Bone marrow aspirate smear; 250×250 — 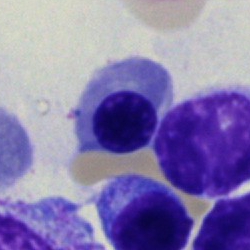 The cell shown is an erythroblast.